Bone marrow aspirate smear.
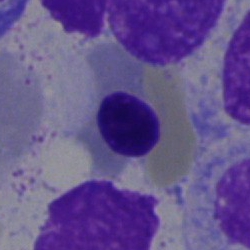 The cell type is normoblast.